Bone marrow aspirate smear
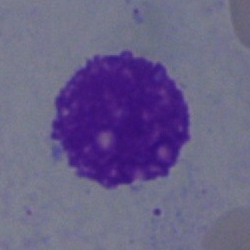Morphological class: artifact.